MGG-stained; bone marrow smear
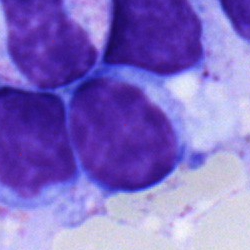Q: What is the morphological classification of this cell?
A: Lymphocyte.